Bone marrow smear — 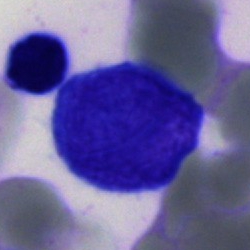
Impression → blast cell.